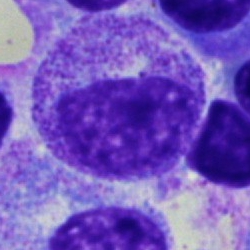Q: What type of cell is this?
A: A progranulocyte.